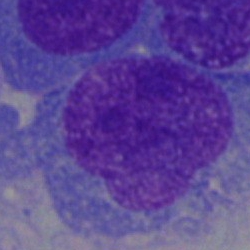

Classification = plasmacyte.